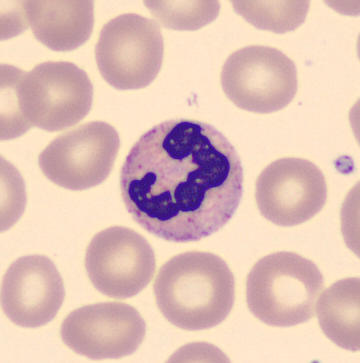

Peripheral blood smear. The cell type is neutrophil (segmented).